40× oil immersion. Bone marrow smear: 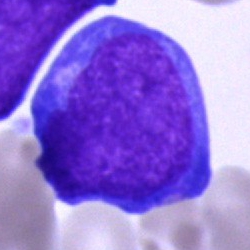 Showing a blast.